40× oil immersion; cropped around one cell; bone marrow smear.
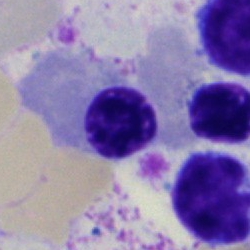

Morphology → nucleated red blood cell.